Bone marrow aspirate smear — 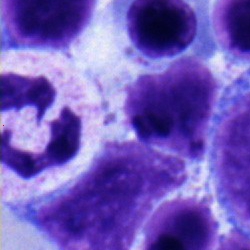
Showing a neutrophil (segmented).